Peripheral blood smear · M8 digital microscope (Precipoint), 100× oil immersion · single-cell crop — 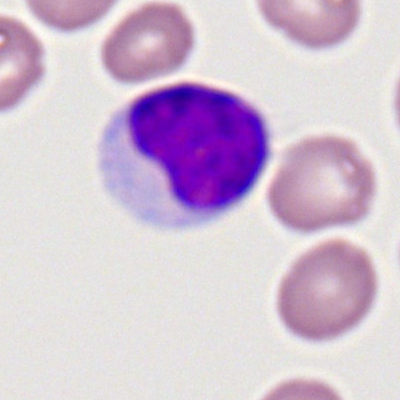

Morphology → typical lymphocyte.